Image size 250×250 · bone marrow smear · cell of interest centered in the field — 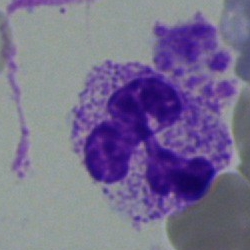

Q: What type of cell is this?
A: Segmented neutrophil.